Bone marrow aspirate smear
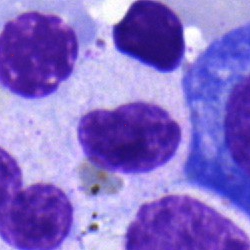 Q: What is the morphological classification of this cell?
A: This is a metamyelocyte.